Bone marrow smear — 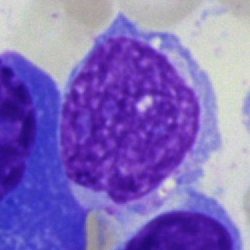Artifact.